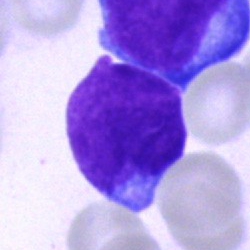

Specimen: bone marrow aspirate smear.
Cell: blast cell.